250 by 250 pixels · bone marrow aspirate smear: 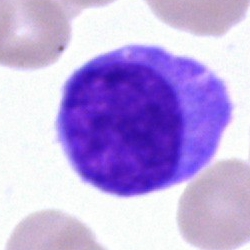 The cell shown is a blast.